Single-cell crop. Bone marrow aspirate smear
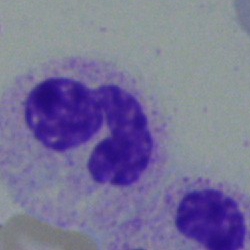Showing a segmented neutrophil.